CellaVision DM96 digital cell image · peripheral blood film · MGG stain.
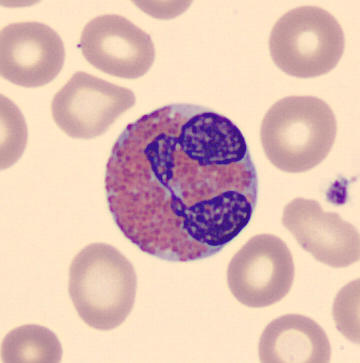
Showing an eosinophil.